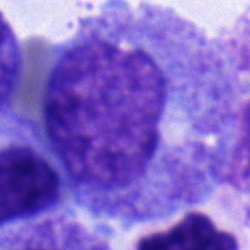 Cell — myelocyte.